Bone marrow aspirate smear.
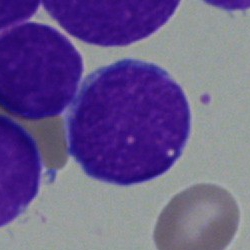 Blast.